Brightfield, 40× oil-immersion objective; cell of interest centered in the field; bone marrow smear.
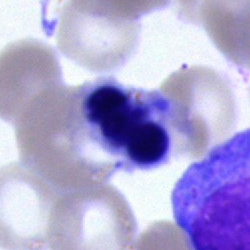A nucleated red cell.